Bone marrow aspirate smear. May-Grünwald-Giemsa/Pappenheim stain: 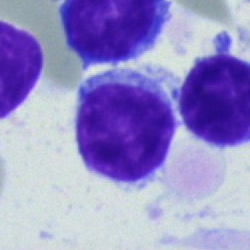
Cell at the center identified as a lymphocyte.